Bone marrow aspirate smear. Brightfield, 40× oil-immersion objective: 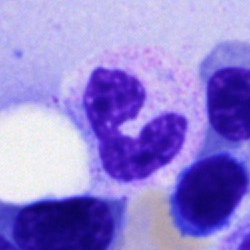
Q: What is shown here?
A: A segmented neutrophil.